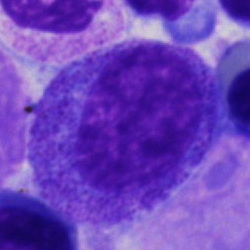 The cell is promyelocyte.